Bone marrow aspirate smear; brightfield, 40× oil-immersion objective — 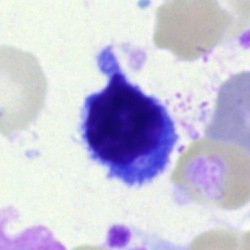{"cell_type": "lymphocyte"}